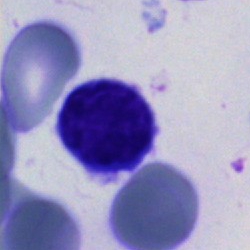

{"cell_type": "lymphocyte"}